Bone marrow aspirate smear: 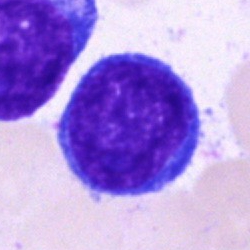
Blast cell.